Bone marrow smear: 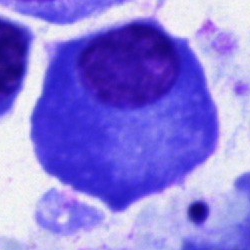

The cell shown is a plasmacyte.